Field centered on one cell · peripheral blood smear — 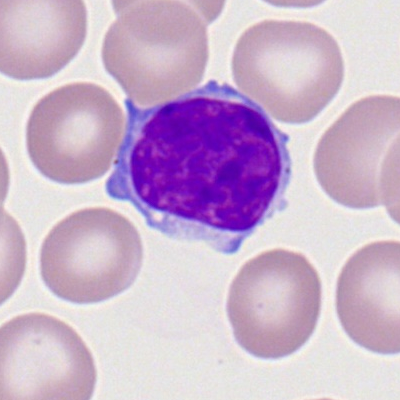Classification = lymphocyte.